Bone marrow aspirate smear
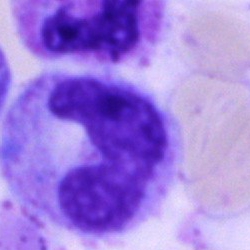{"cell_type": "monocyte"}